Bone marrow smear:
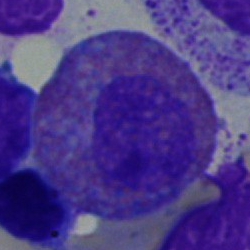An eosinophil.